MGG-stained. Bone marrow smear.
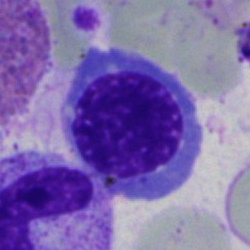Classification: nucleated red cell.